Bone marrow smear: 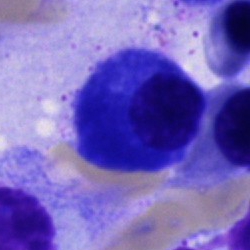 {"cell_type": "plasma cell", "lineage": "lymphoid"}